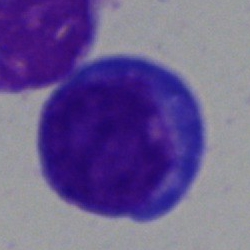Bone marrow smear showing a blast cell.